Bone marrow aspirate smear; cropped around one cell
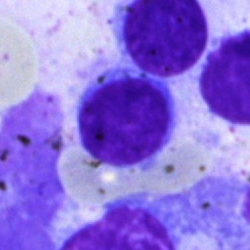

Specimen: bone marrow smear.
Classification: lymphocyte.